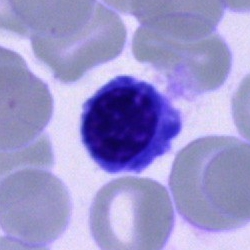
Showing a normoblast.